Bone marrow smear
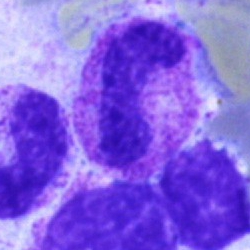 Morphology → stab cell.